40× objective, oil immersion; 250×250 px; bone marrow aspirate smear:
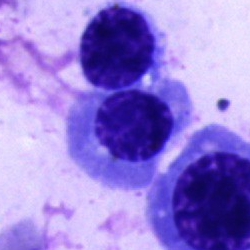

Normoblast.